MGG-stained. Bone marrow aspirate smear.
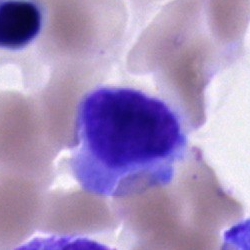
This is a lymphocyte.